Bone marrow smear: 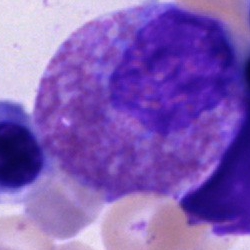 Specimen: bone marrow aspirate smear.
Cell: eosinophil.